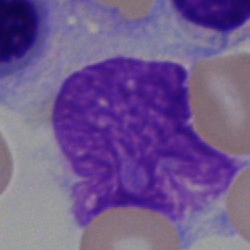

Morphological class — artefact.